Bone marrow aspirate smear
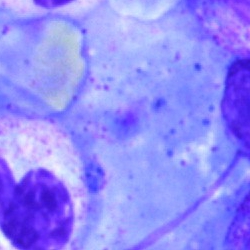

Cell type — artifact.